May-Grünwald-Giemsa/Pappenheim stain; bone marrow aspirate smear — 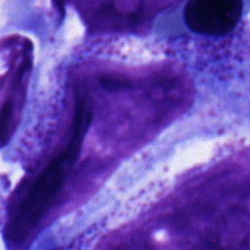A progranulocyte.